Pappenheim-stained; bone marrow aspirate smear: 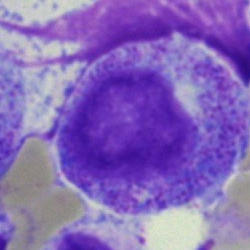 This is a promyelocyte.